Cell of interest centered in the field · bone marrow aspirate smear
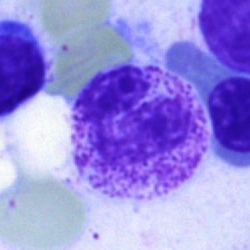

Specimen: bone marrow aspirate smear.
Cell: segmented neutrophil.
Lineage: myeloid.